Bone marrow aspirate smear. Cell of interest centered in the field: 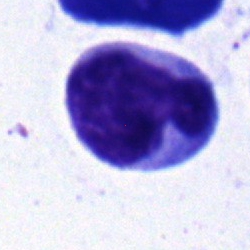
Q: Which cell type is shown here?
A: Monocyte.